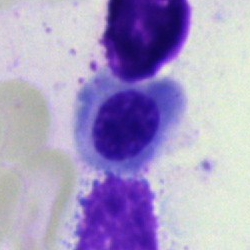
This is a nucleated red cell.